Single-cell crop · Pappenheim-stained · bone marrow aspirate smear: 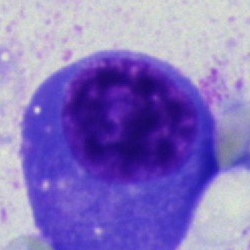
Q: What cell is this?
A: It is a plasma cell.